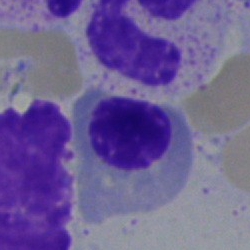 Morphology — nucleated red blood cell.